Bone marrow smear
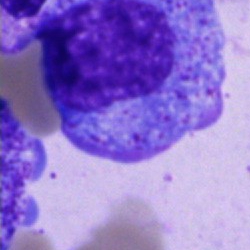 Q: What is shown here?
A: It is a promyelocyte.